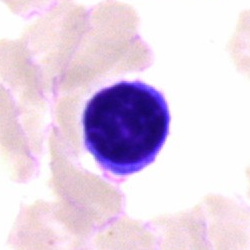Specimen: bone marrow aspirate smear.
Classification: lymphocyte.